Bone marrow smear · cell of interest centered in the field:
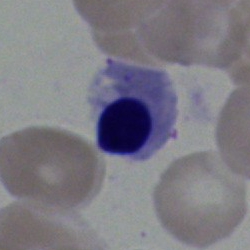A nucleated red blood cell.